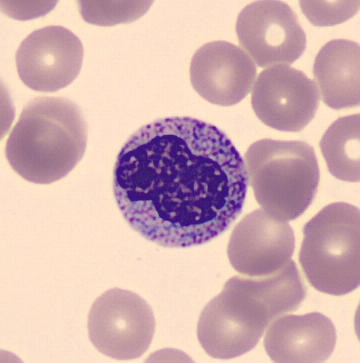Classification = metamyelocyte.